Bone marrow aspirate smear — 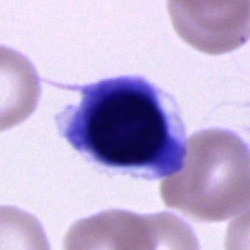Q: What cell is this?
A: It is an unidentifiable cell.